Bone marrow smear.
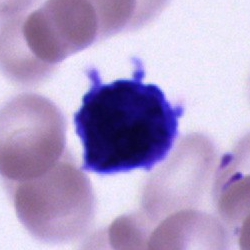 Morphology → unidentifiable cell.